Cell of interest centered in the field · bone marrow smear:
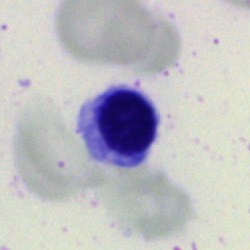 The cell shown is an erythroblast.